Bone marrow aspirate smear: 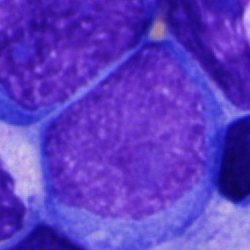
{"cell_type": "blast cell"}